Brightfield, 100× oil-immersion objective; peripheral blood film; Romanowsky-stained.
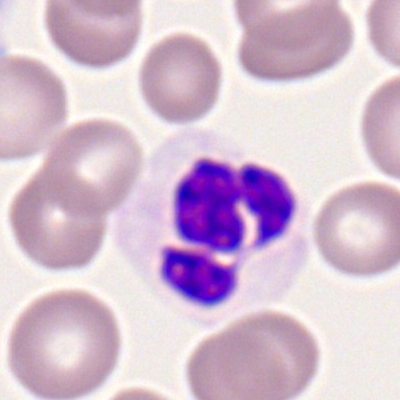Specimen: peripheral blood film.
Classification: segmented neutrophil.
Lineage: myeloid.